Cell of interest centered in the field. 40× oil immersion. Bone marrow smear:
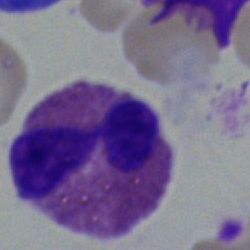
This is an eosinophil.